MGG-stained; image size 250×250; bone marrow aspirate smear.
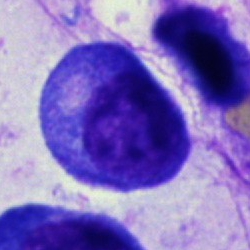

The classification is plasma cell.